Bone marrow aspirate smear: 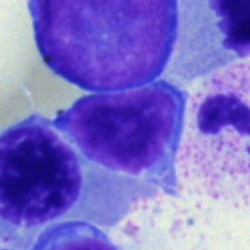Q: What cell is this?
A: A lymphocyte.